Bone marrow aspirate smear; MGG-stained: 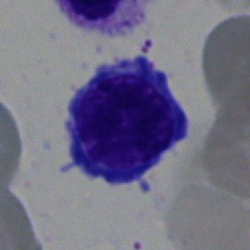Morphology consistent with a nucleated red cell.